MGG stain. Peripheral blood smear. CellaVision DM96 digital cell image — 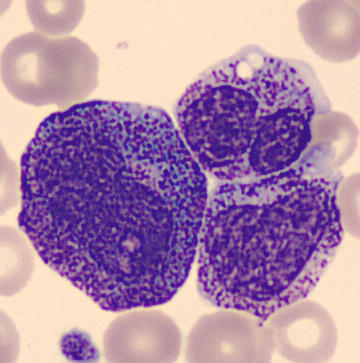Showing a promyelocyte.